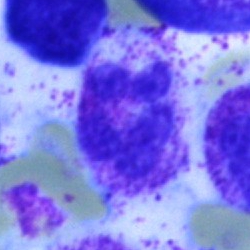Classification: neutrophil (segmented).